Bone marrow smear. Single-cell crop. Brightfield microscopy, 40× oil immersion.
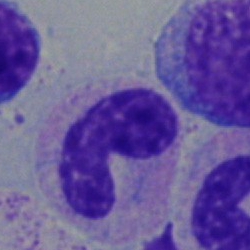Specimen: bone marrow aspirate smear.
Cell: stab cell.
Lineage: myeloid.